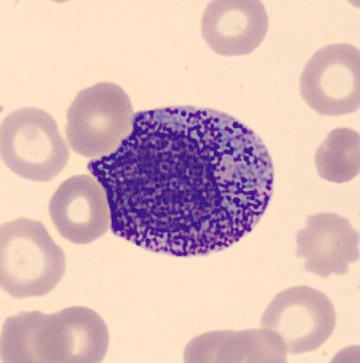Cell = promyelocyte.

Peripheral blood film. Single-cell crop.